Bone marrow aspirate smear. Brightfield, 40× oil-immersion objective — 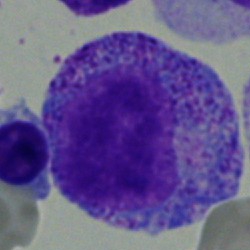
Classification: promyelocyte.